Field centered on one cell; bone marrow aspirate smear:
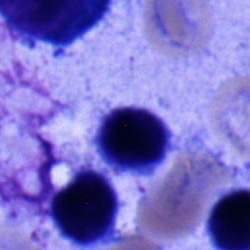 The cell is lymphocyte.